Bone marrow smear · brightfield microscopy, 40× oil immersion — 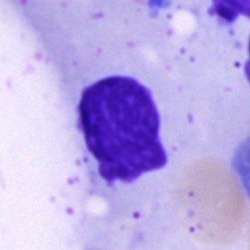Morphology → artefact.